Bone marrow aspirate smear
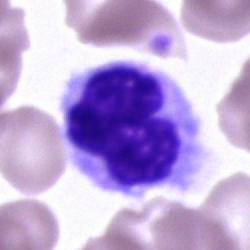

The morphological class is monocyte.